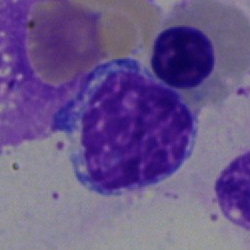A lymphocyte.